May-Grünwald-Giemsa stain; bone marrow smear:
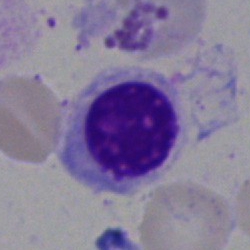
Nucleated red blood cell.